Bone marrow aspirate smear — 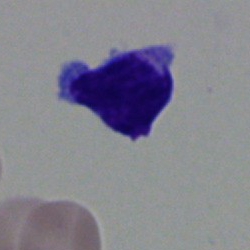 {"cell_type": "lymphocyte", "lineage": "lymphoid"}